Bone marrow aspirate smear
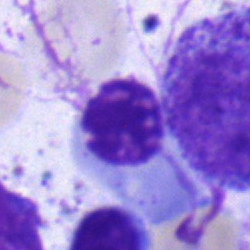 Nucleated red blood cell.